Brightfield microscopy, 40× oil immersion. Bone marrow smear:
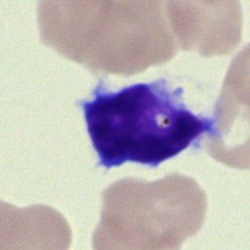

Lymphocyte.